Bone marrow smear — 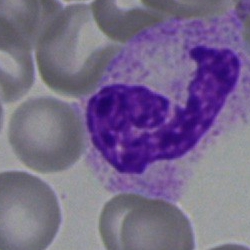 The cell shown is a polymorphonuclear neutrophil.